Bone marrow smear.
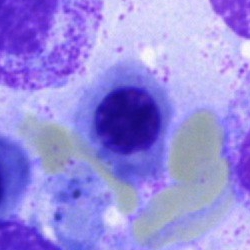Specimen: bone marrow smear.
Classification: erythroblast.